Bone marrow aspirate smear · 40× objective, oil immersion · cropped around one cell.
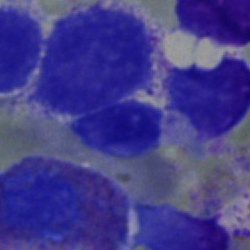

Q: What is shown here?
A: Artifact.